Bone marrow aspirate smear — 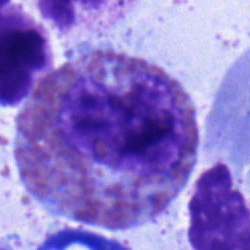
Showing an eosinophil.